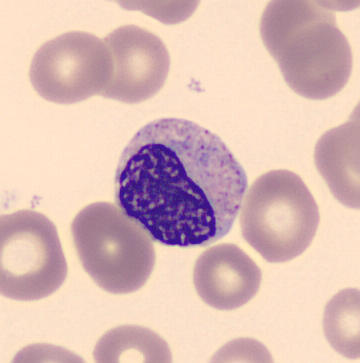Q: What cell is this?
A: This is a metamyelocyte.